Bone marrow smear.
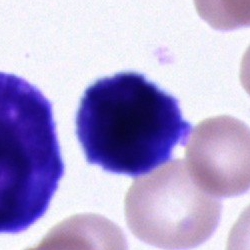

{"cell_type": "unidentifiable cell"}